Bone marrow smear
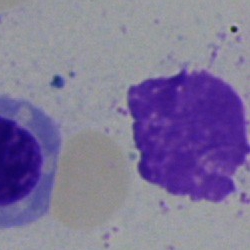

{"cell_type": "artifact"}